Bone marrow smear · 40× oil immersion · single-cell crop
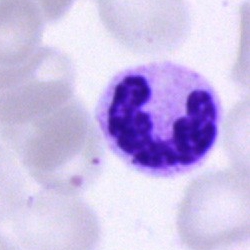

Morphological class = neutrophil (segmented).